Bone marrow aspirate smear. 250×250 px
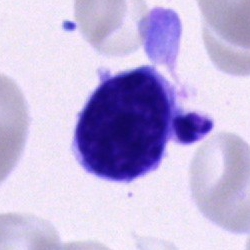Classification: artefact.